Bone marrow aspirate smear: 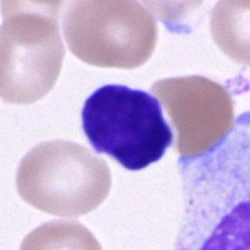
Showing a lymphocyte.